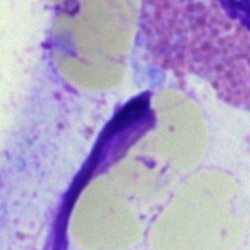

An artefact.